Brightfield, 40× oil-immersion objective · Pappenheim-stained · bone marrow aspirate smear.
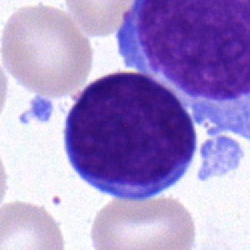Cell at the center identified as a lymphocyte.